Bone marrow aspirate smear · single-cell crop: 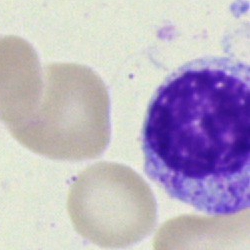

Cell: promyelocyte.